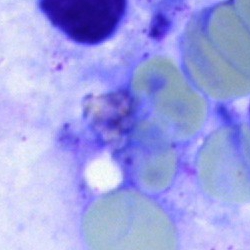 Q: What is shown here?
A: Artifact.